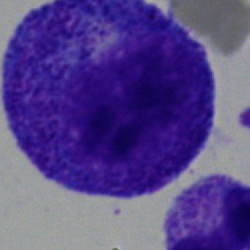

Bone marrow aspirate smear, cell at the center — progranulocyte.